Bone marrow smear · MGG-stained — 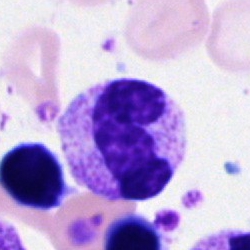The cell shown is a neutrophil (segmented).